Brightfield microscopy, 40× oil immersion. Bone marrow aspirate smear. May-Grünwald-Giemsa stain
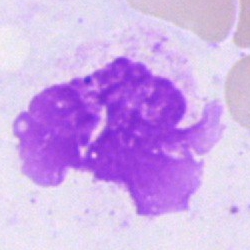
Impression → artefact.